Bone marrow aspirate smear · Pappenheim-stained: 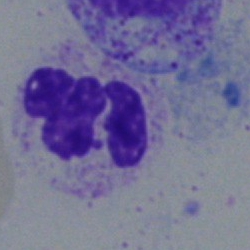Morphological class = polymorphonuclear neutrophil.